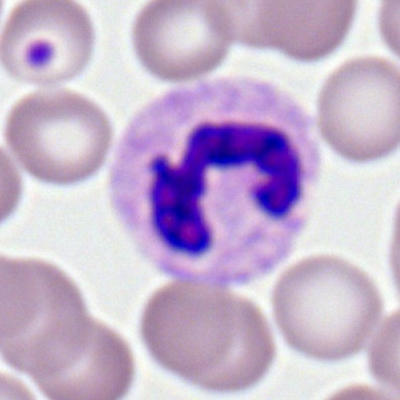Morphology → segmented neutrophil.